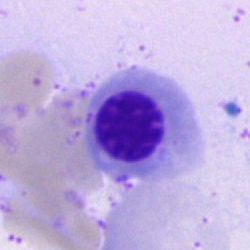

Specimen: bone marrow aspirate smear.
Classification: normoblast.
Lineage: erythroid.